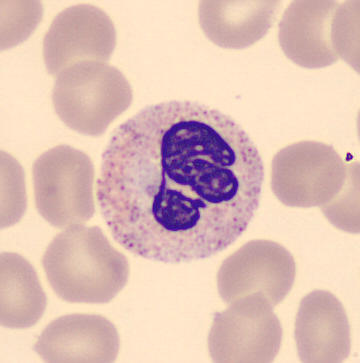 Q: Identify the cell.
A: A neutrophil (segmented).